Bone marrow smear: 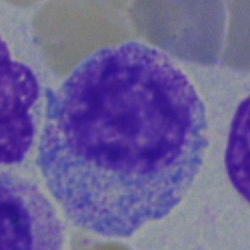

The classification is myelocyte.